40× objective, oil immersion · 250×250 px · bone marrow aspirate smear
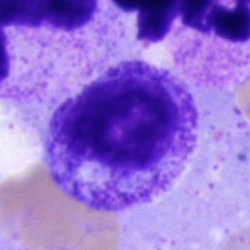
Q: What is shown here?
A: A promyelocyte.